Field centered on one cell · bone marrow aspirate smear · 250×250 px — 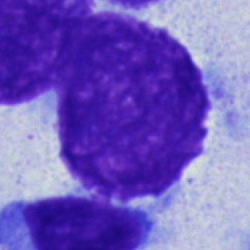 Cell type: artefact.